Peripheral blood film; 400×400 px — 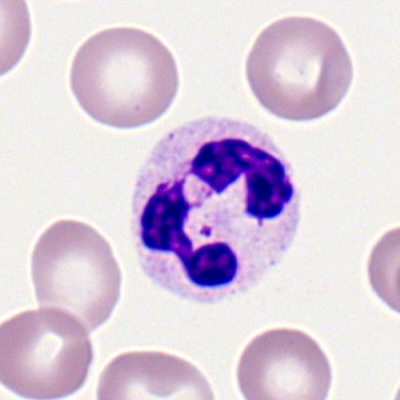Q: What cell is this?
A: Polymorphonuclear neutrophil.